Peripheral blood film. 100× objective, oil immersion:
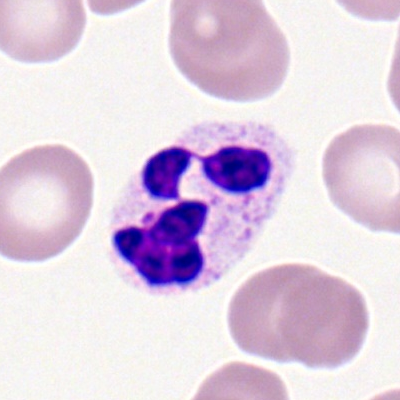 Specimen: peripheral blood smear.
Morphological class: neutrophil (segmented).